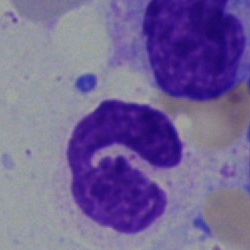
Specimen: bone marrow smear.
Cell type: segmented neutrophil.